Peripheral blood film:
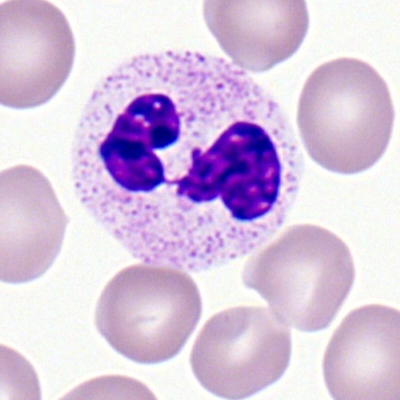Showing a polymorphonuclear neutrophil.